Bone marrow smear. Cell of interest centered in the field. 250×250.
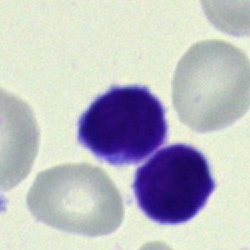Impression — lymphocyte.